Peripheral blood film; Romanowsky-stained.
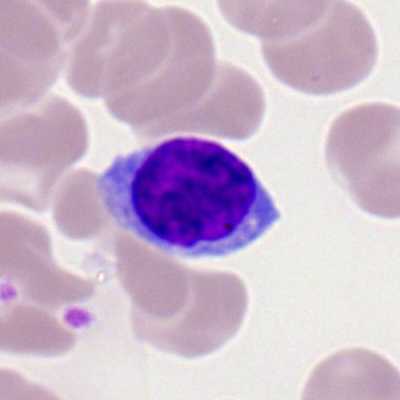 Impression → lymphocyte.